Bone marrow aspirate smear · field centered on one cell.
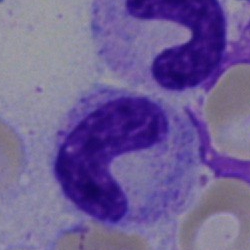

Cell at the center identified as a neutrophil (band).